250 by 250 pixels. Bone marrow smear. MGG-stained — 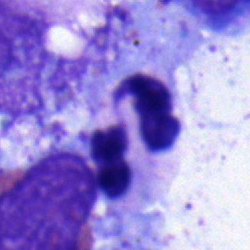 Showing a polymorphonuclear neutrophil.